Bone marrow aspirate smear. Pappenheim-stained: 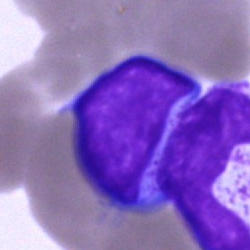Specimen: bone marrow aspirate smear.
Cell: lymphocyte.
Lineage: lymphoid.